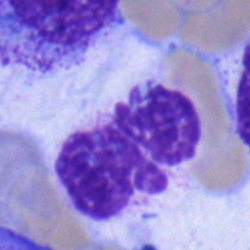 Morphological class: neutrophil (segmented).